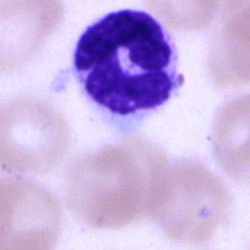
Impression → segmented neutrophil.